250×250; bone marrow aspirate smear; brightfield, 40× oil-immersion objective: 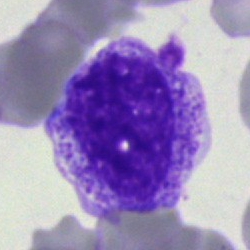 Specimen: bone marrow smear.
Morphological class: myelocyte.
Lineage: myeloid.